Bone marrow aspirate smear:
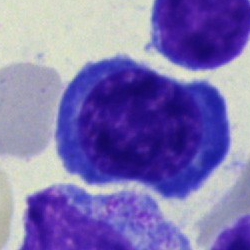 This is a normoblast.